Bone marrow smear; field centered on one cell; 250×250 px
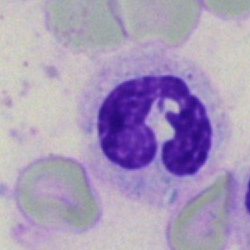
This is a neutrophil (segmented).